Bone marrow aspirate smear · May-Grünwald-Giemsa stain
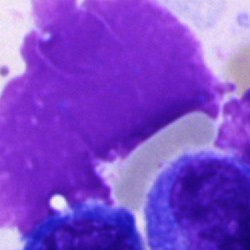

Cell type = artifact.